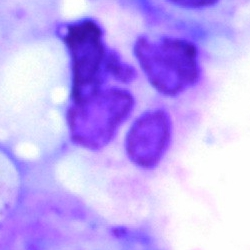
Cell at the center identified as a neutrophil (segmented).